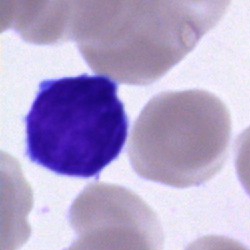Showing a lymphocyte.